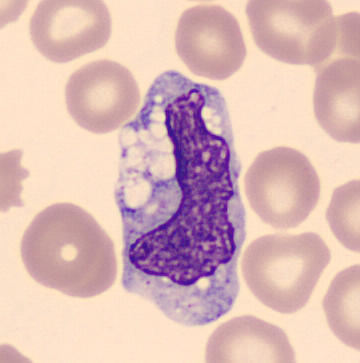 Showing a monocyte.